Bone marrow smear.
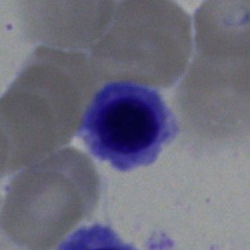

This is a normoblast.